Field centered on one cell · bone marrow smear:
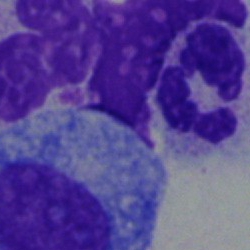

Segmented neutrophil.